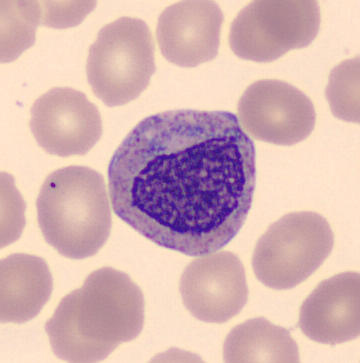
Morphology consistent with a myelocyte. Preparation: Peripheral blood smear.